Bone marrow smear
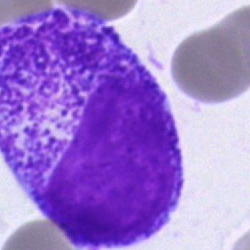 Classification — progranulocyte.